Cropped around one cell; Romanowsky-type stain; peripheral blood film:
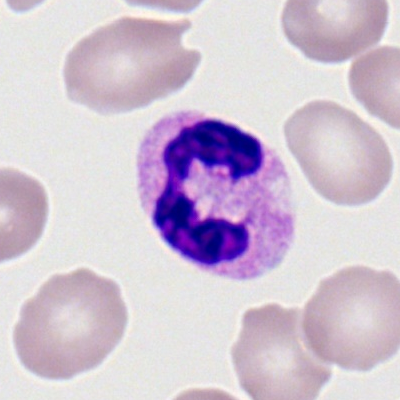 Morphological class — segmented neutrophil.